Cropped around one cell · bone marrow aspirate smear:
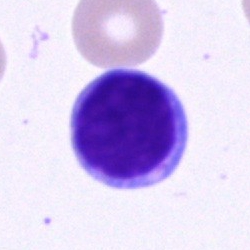
Showing a lymphocyte.